Bone marrow aspirate smear: 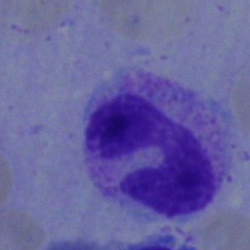
Specimen: bone marrow smear.
Morphological class: band-form neutrophil.
Lineage: myeloid.